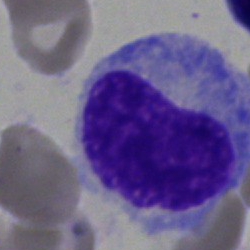 Q: What type of cell is this?
A: This is a promyelocyte.